Pappenheim-stained. Bone marrow aspirate smear. 40× objective, oil immersion.
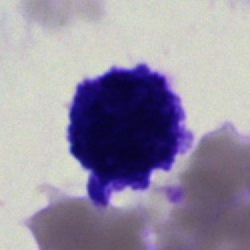
Q: What is shown here?
A: Artefact.